Field centered on one cell · bone marrow aspirate smear — 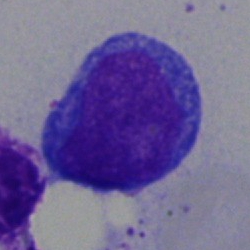
Specimen: bone marrow aspirate smear.
Cell type: blast.